Bone marrow smear
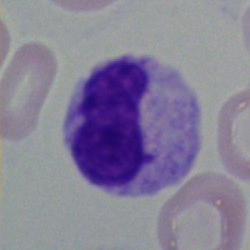This is a neutrophil (band).